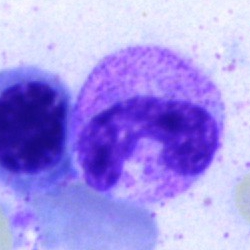

Cell: band neutrophil.